Bone marrow aspirate smear
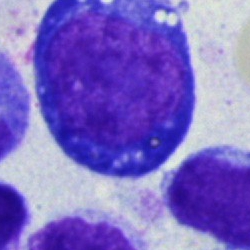
The cell shown is a proerythroblast.